Bone marrow aspirate smear.
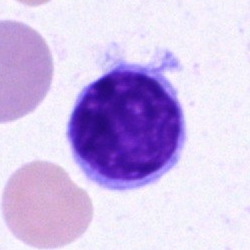A lymphocyte.